Bone marrow aspirate smear; brightfield microscopy, 40× oil immersion:
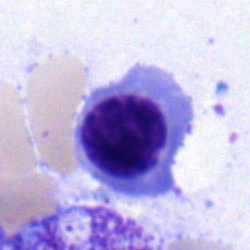 Specimen: bone marrow smear.
Morphological class: nucleated red cell.